Bone marrow smear — 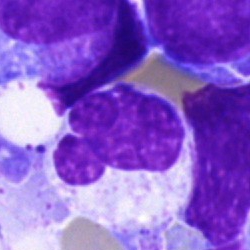

The cell shown is a segmented neutrophil.